Bone marrow aspirate smear. Brightfield microscopy, 40× oil immersion. May-Grünwald-Giemsa stain — 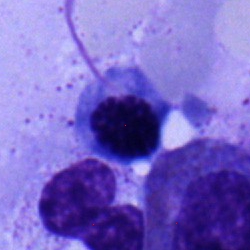

Cell: erythroblast.